Bone marrow aspirate smear: 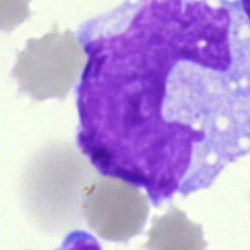 Impression — monocyte.